Bone marrow smear. Image size 250×250.
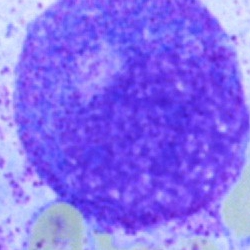

Morphology → promyelocyte.